Bone marrow smear — 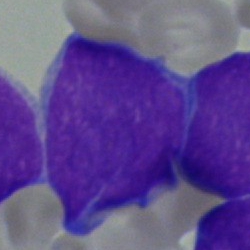Q: What is the morphological classification of this cell?
A: It is a blast.